Bone marrow aspirate smear
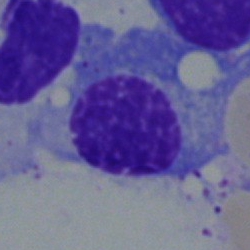
Morphological class = plasma cell.